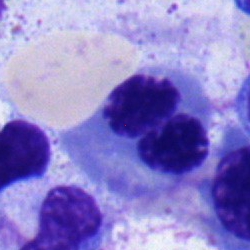Showing a nucleated red cell.